Bone marrow smear:
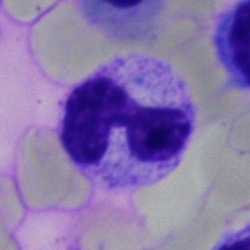

Morphology consistent with a band-form neutrophil.